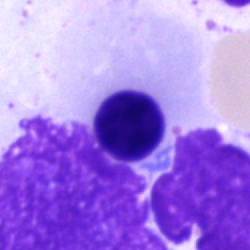 Impression — normoblast.